Bone marrow aspirate smear — 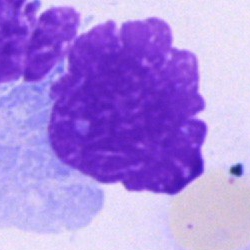

Specimen: bone marrow smear.
Classification: artifact.